Bone marrow smear: 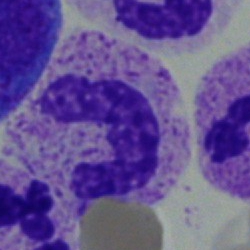 Showing a neutrophil (band).